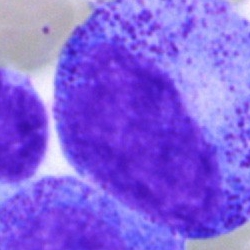 {"cell_type": "progranulocyte", "lineage": "myeloid"}